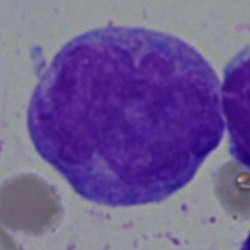This is a promyelocyte.